250×250 · bone marrow smear
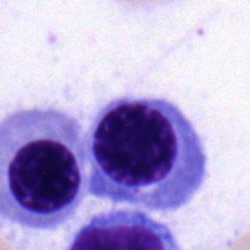
Classification: normoblast.